Bone marrow smear. 40× oil immersion. May-Grünwald-Giemsa/Pappenheim stain:
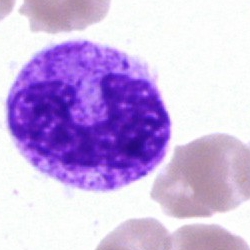

The classification is band-form neutrophil.